Bone marrow smear: 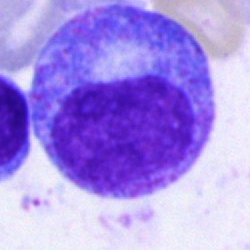Classification: promyelocyte.